Bone marrow smear — 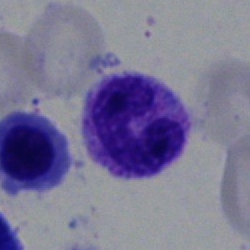

Morphology — band-form neutrophil.